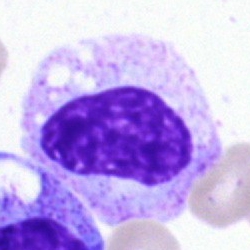

Specimen: bone marrow smear.
Cell type: metamyelocyte.
Lineage: myeloid.